Bone marrow smear
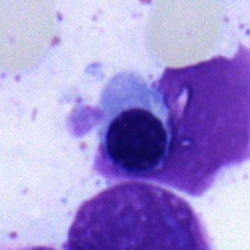 Morphology consistent with a nucleated red blood cell.